Bone marrow smear; 250 by 250 pixels:
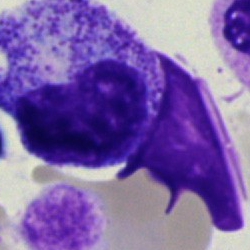
Showing a metamyelocyte.